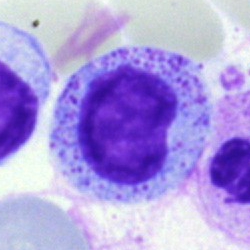 Impression — myelocyte.